Bone marrow aspirate smear — 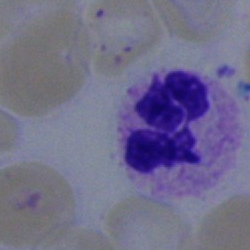 {"cell_type": "polymorphonuclear neutrophil"}